Romanowsky-stained. Cell of interest centered in the field. Peripheral blood film:
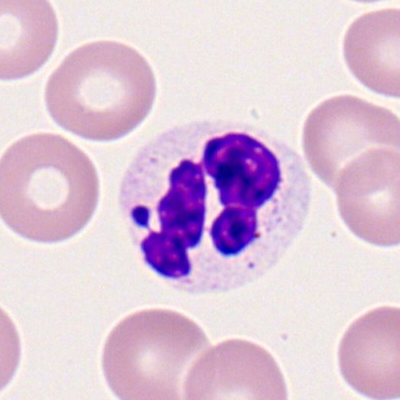
This is a segmented neutrophil.